40× oil immersion · bone marrow smear · Pappenheim-stained — 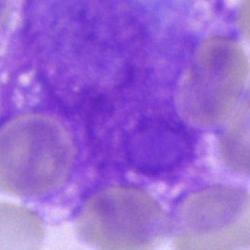

Artefact.